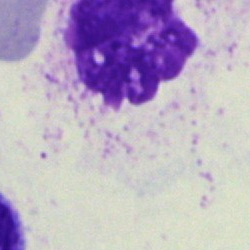Bone marrow aspirate smear, cell at the center — artefact.